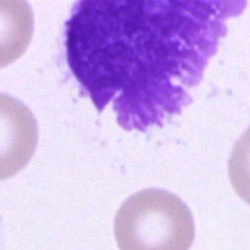

Single-cell crop from a bone marrow smear: artifact.